Bone marrow smear
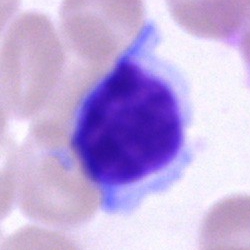

Impression → lymphocyte.